Bone marrow aspirate smear; image size 250×250.
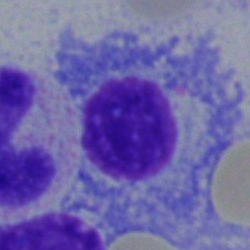Specimen: bone marrow aspirate smear.
Cell: plasma cell.
Lineage: lymphoid.